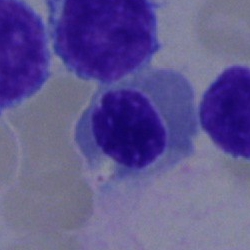 A nucleated red cell.